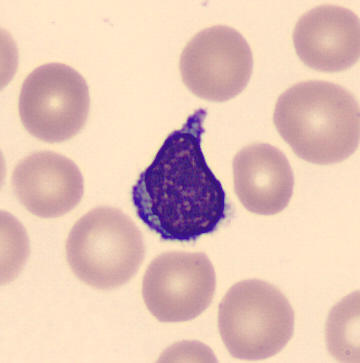Acquisition: Cropped around one cell.
Specimen: peripheral blood smear.
Cell type: lymphocyte.